40× oil immersion. Bone marrow smear
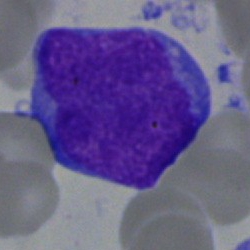

Specimen: bone marrow smear.
Cell: blast.